Bone marrow smear:
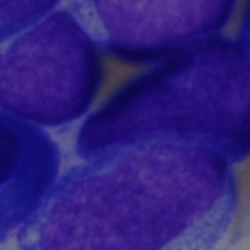The morphological class is blast.